Bone marrow aspirate smear: 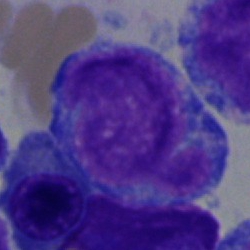
Morphology consistent with a blast cell.